Brightfield, 40× oil-immersion objective; May-Grünwald-Giemsa stain; bone marrow aspirate smear.
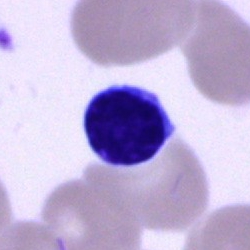 Showing a lymphocyte.